Bone marrow smear.
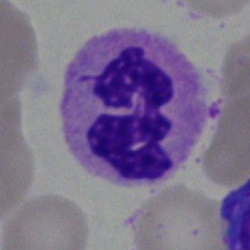
Q: What type of cell is this?
A: This is a neutrophil (segmented).